MGG-stained. 250×250. Bone marrow aspirate smear.
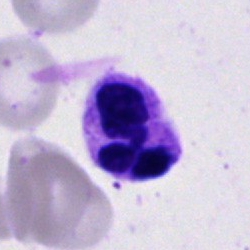
This is a segmented neutrophil.